Bone marrow aspirate smear · image size 250×250:
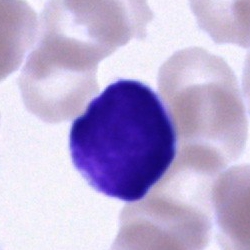

Unidentifiable cell.